Peripheral blood film:
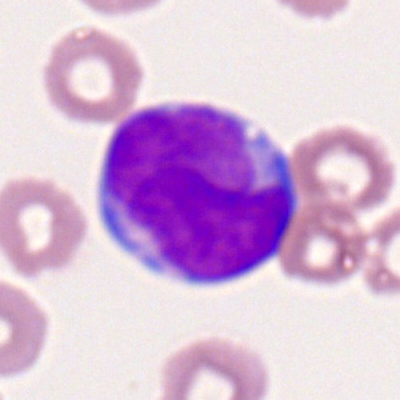

This is a myeloid blast.